Bone marrow aspirate smear
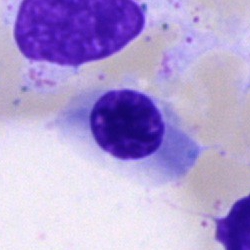Classification = nucleated red blood cell.